Bone marrow aspirate smear
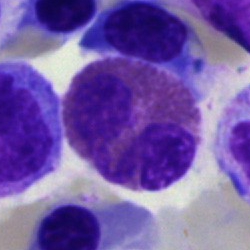Morphology — eosinophilic granulocyte.